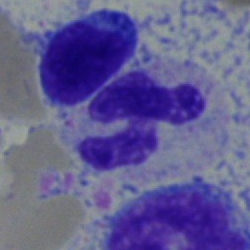 Single-cell crop from a bone marrow smear: neutrophil (segmented).